Bone marrow aspirate smear
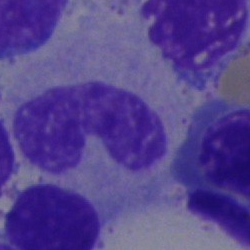

Cell — stab cell.